Bone marrow smear. MGG-stained
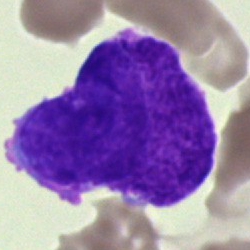Morphological class: blast.